Bone marrow smear:
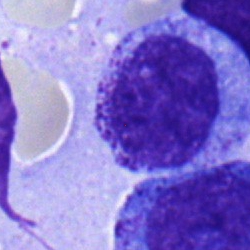
Morphology consistent with a myelocyte.